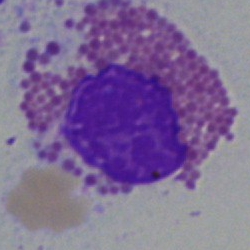 Cell at the center identified as an eosinophilic granulocyte.